Bone marrow smear; May-Grünwald-Giemsa/Pappenheim stain; field centered on one cell: 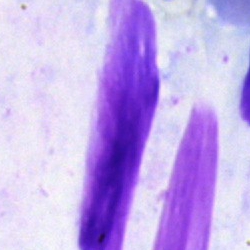 Morphology consistent with an artefact.